Bone marrow smear.
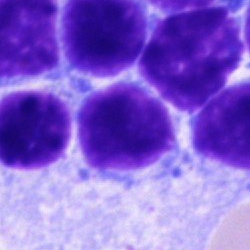
The cell shown is a lymphocyte.